Bone marrow smear — 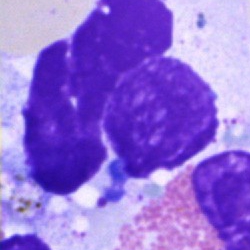

This is an artefact.